Bone marrow aspirate smear: 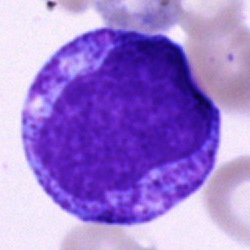

Showing a promyelocyte.